Bone marrow aspirate smear:
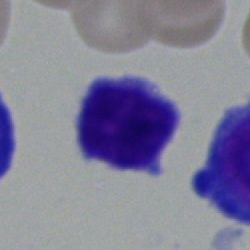
Lymphocyte.